Bone marrow smear
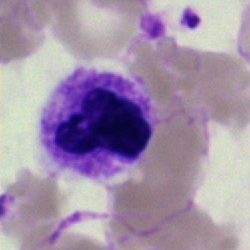Impression — neutrophil (segmented).